Bone marrow smear — 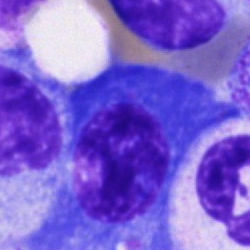Q: What cell is this?
A: Plasmacyte.